Bone marrow smear
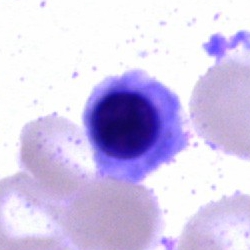This is a normoblast.